Bone marrow smear: 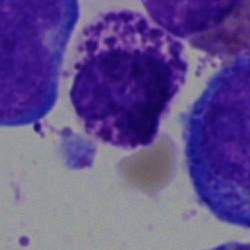Classification = basophilic granulocyte.